Bone marrow aspirate smear: 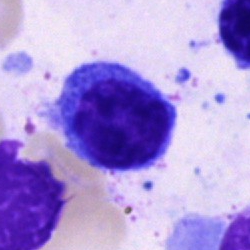 Cell type — lymphocyte.